Brightfield, 40× oil-immersion objective. Bone marrow aspirate smear: 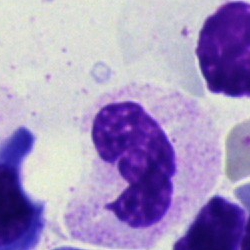

Cell: band-form neutrophil.